Bone marrow smear: 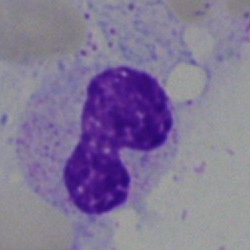Impression — neutrophil (segmented).